250×250; 40× oil immersion; bone marrow aspirate smear:
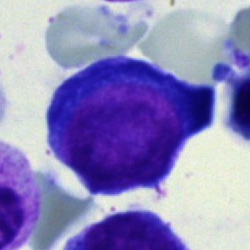Showing a pronormoblast.